Peripheral blood smear:
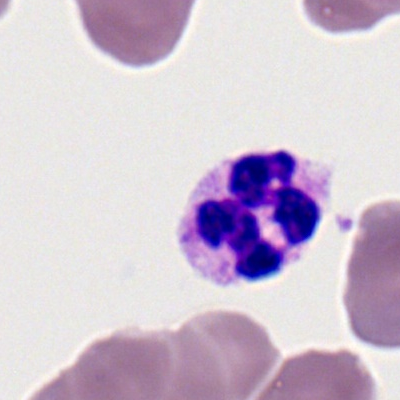

Specimen: peripheral blood smear.
Classification: segmented neutrophil.